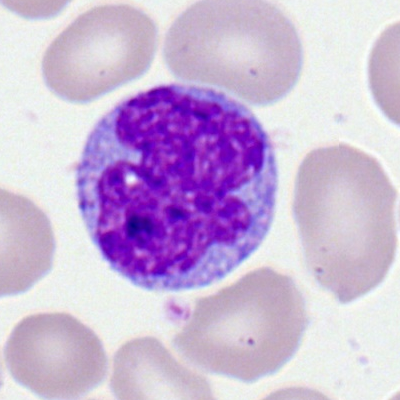
Cell type: monocyte.